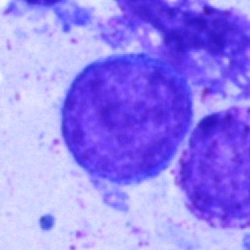 Cell type — blast cell.